Brightfield microscopy, 40× oil immersion. Bone marrow smear.
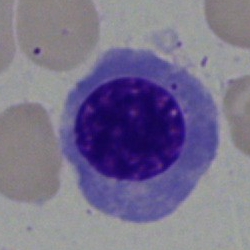
Q: What is shown here?
A: It is a nucleated red blood cell.